Bone marrow aspirate smear · Pappenheim-stained.
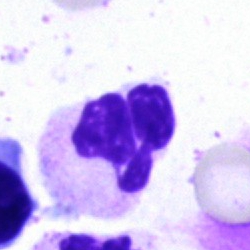 Q: What type of cell is this?
A: A polymorphonuclear neutrophil.